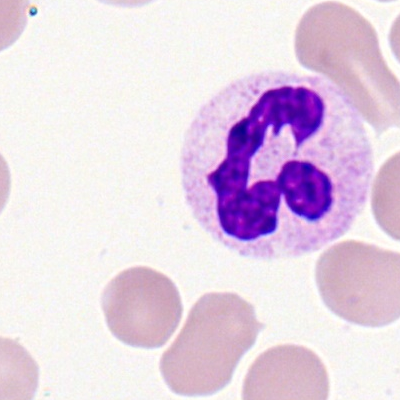Classification = polymorphonuclear neutrophil.